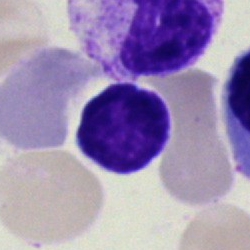

Single-cell crop from a bone marrow smear: lymphocyte.